Image size 400×400 · peripheral blood smear:
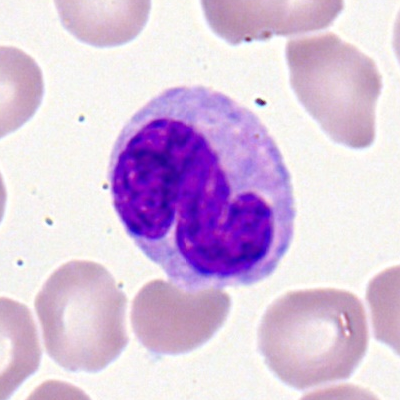
Morphology consistent with a monocyte.